Bone marrow aspirate smear
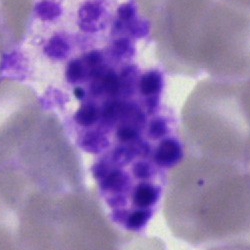Artefact.